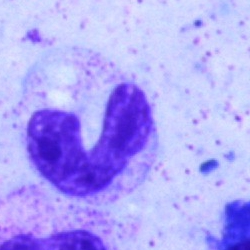Q: Identify the cell.
A: Stab cell.